250×250 px; bone marrow aspirate smear
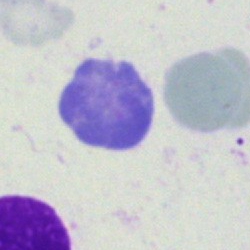The cell type is artifact.